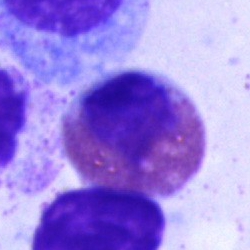

Impression — eosinophilic granulocyte.